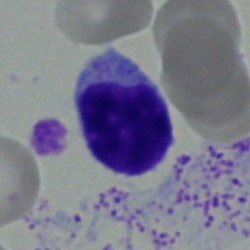 Cell — lymphocyte.